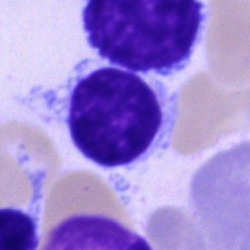

The cell type is lymphocyte.